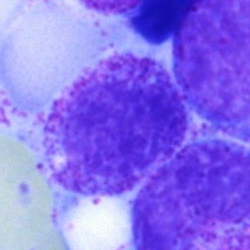

Classification: myelocyte.